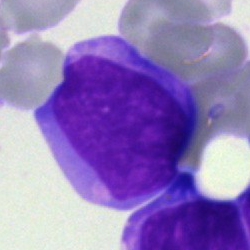
The morphological class is blast.